Bone marrow smear:
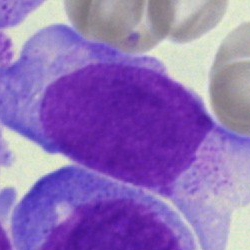
Q: Which cell type is shown here?
A: Monocyte.